Bone marrow aspirate smear: 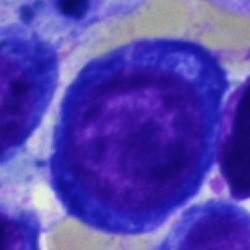 Cell at the center identified as a proerythroblast.